Field centered on one cell · bone marrow smear:
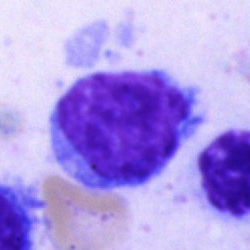 Classification = blast.